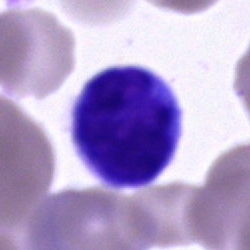Classification — lymphocyte.